Bone marrow smear:
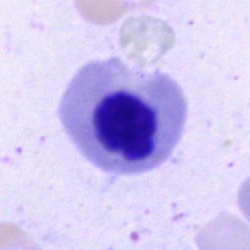

Cell at the center identified as an erythroblast.